Peripheral blood smear
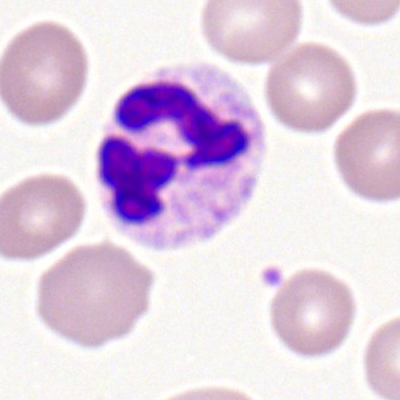Segmented neutrophil.